Single-cell crop; peripheral blood film
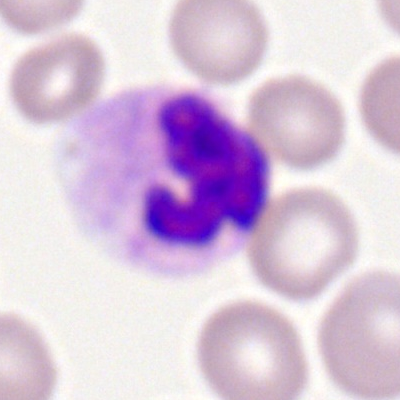 Morphology consistent with a neutrophil (segmented).